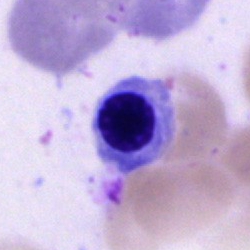

The morphological class is nucleated red blood cell.